May-Grünwald-Giemsa stain · field centered on one cell · bone marrow smear — 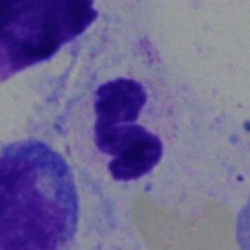

Neutrophil (segmented).